Bone marrow aspirate smear. Field centered on one cell
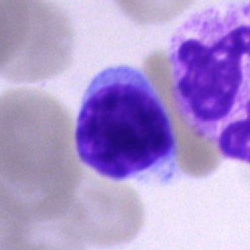 Cell: lymphocyte.